250×250; bone marrow aspirate smear; field centered on one cell: 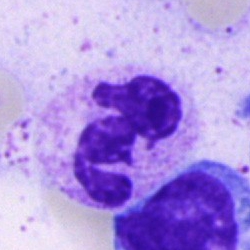
Cell at the center identified as a neutrophil (segmented).